Bone marrow smear:
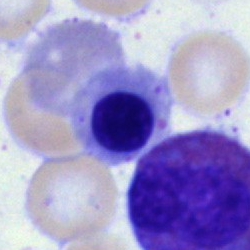The classification is nucleated red cell.